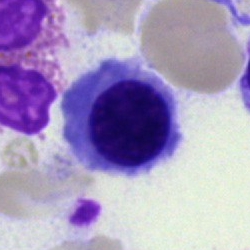Q: What cell is this?
A: This is a nucleated red blood cell.